Bone marrow aspirate smear · single-cell crop: 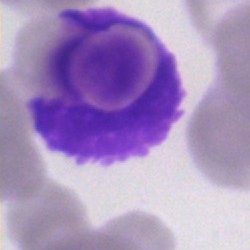
{"cell_type": "artifact"}